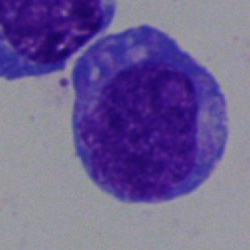
Impression — blast cell.